Cell of interest centered in the field · May-Grünwald-Giemsa/Pappenheim stain · bone marrow smear — 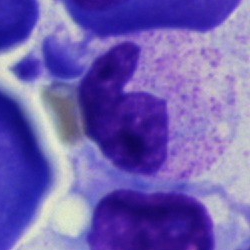Cell: band-form neutrophil.